Bone marrow aspirate smear — 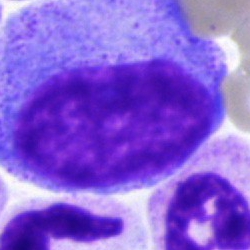The morphological class is progranulocyte.